Bone marrow aspirate smear:
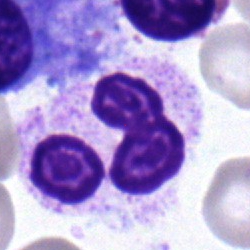

The cell type is polymorphonuclear neutrophil.